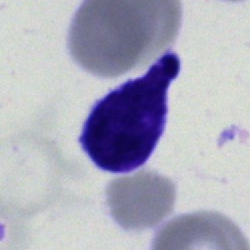
Q: What is shown here?
A: It is a blast.